Bone marrow smear.
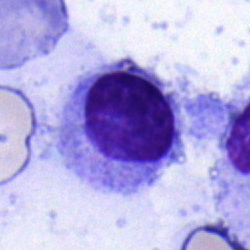Cell — myelocyte.